MGG-stained; bone marrow aspirate smear — 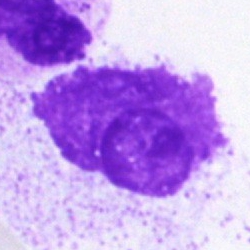Cell at the center identified as an artifact.